Peripheral blood film
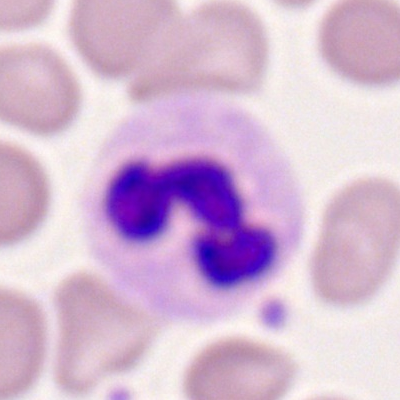

The cell shown is a segmented neutrophil.